Bone marrow smear. Brightfield microscopy, 40× oil immersion.
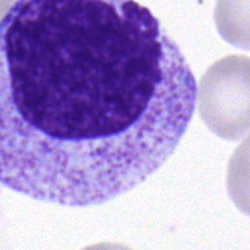Q: Which cell type is shown here?
A: Promyelocyte.